Bone marrow aspirate smear:
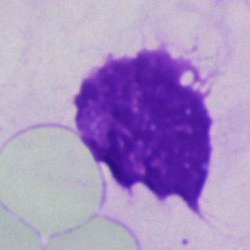
Impression → artifact.